Bone marrow smear. 250 by 250 pixels: 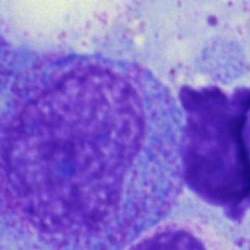
{"cell_type": "progranulocyte", "lineage": "myeloid"}